Bone marrow smear — 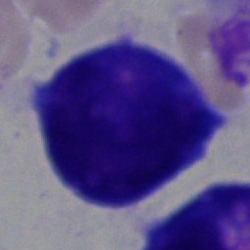

This is a blast.